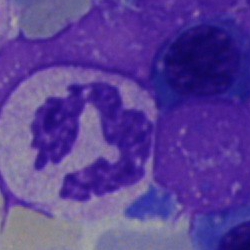
Impression — neutrophil (segmented).